Bone marrow aspirate smear
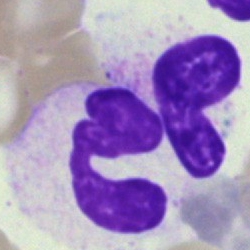

Specimen: bone marrow smear.
Cell type: polymorphonuclear neutrophil.
Lineage: myeloid.